Cropped around one cell. 400×400. Peripheral blood smear.
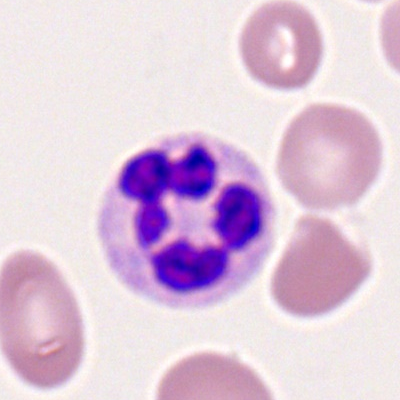 Cell at the center identified as a segmented neutrophil.